Peripheral blood smear.
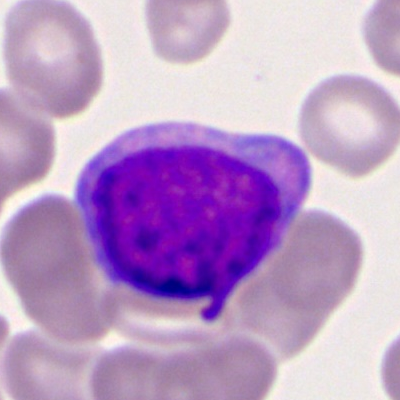Morphology → myeloid blast.